40× oil immersion; May-Grünwald-Giemsa stain; bone marrow smear: 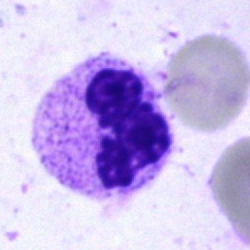
A polymorphonuclear neutrophil.